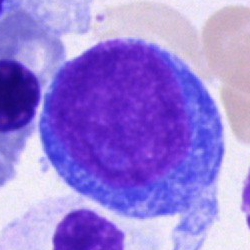
The cell shown is a blast.